Bone marrow aspirate smear:
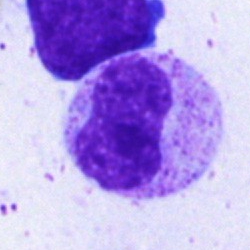

Morphological class — metamyelocyte.